Field centered on one cell. May-Grünwald-Giemsa stain. Bone marrow smear
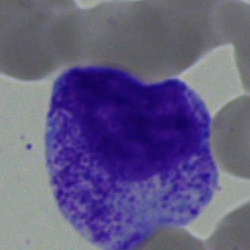

Morphological class — myelocyte.